Bone marrow smear: 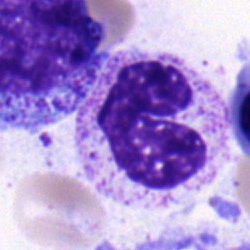
Cell — neutrophil (band).